40× objective, oil immersion. Bone marrow aspirate smear. MGG-stained — 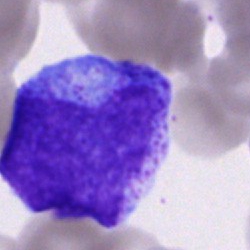
Q: What is the morphological classification of this cell?
A: This is a promyelocyte.